Bone marrow aspirate smear · 250×250 px:
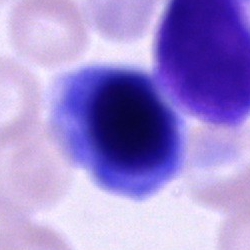 The cell type is unidentifiable cell.